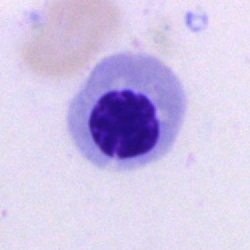

The cell type is nucleated red blood cell.